Bone marrow smear — 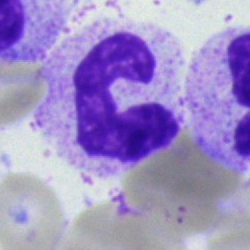
{"cell_type": "neutrophil (band)"}